Bone marrow smear.
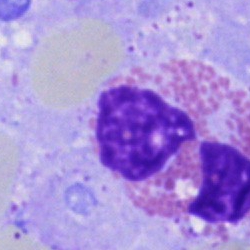

Q: What is the morphological classification of this cell?
A: It is an eosinophil.